Image size 250×250; bone marrow aspirate smear — 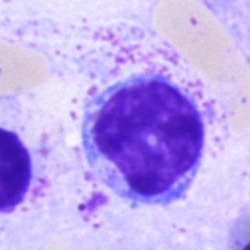A lymphocyte.